Single-cell crop · bone marrow smear — 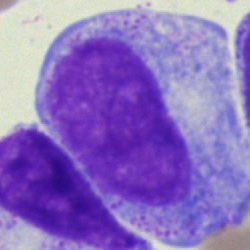

Promyelocyte.